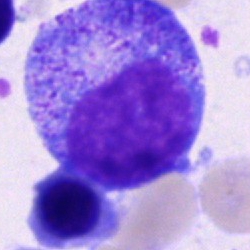 Specimen: bone marrow aspirate smear.
Cell type: promyelocyte.